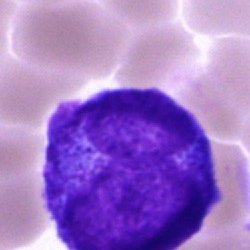Morphology consistent with a blast.